Bone marrow smear · 250×250 px · May-Grünwald-Giemsa/Pappenheim stain
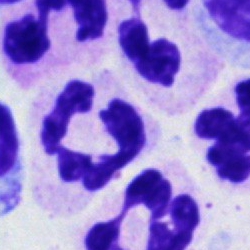
Q: What type of cell is this?
A: This is a neutrophil (segmented).